Bone marrow smear; cropped around one cell:
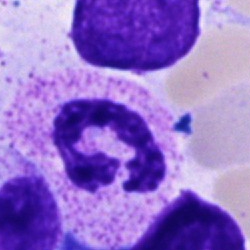Cell type: segmented neutrophil.